Bone marrow smear · MGG-stained · 250×250 px — 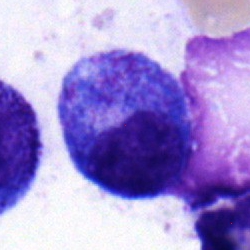A progranulocyte.